Bone marrow aspirate smear
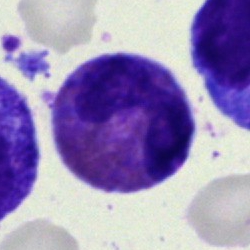
Morphology consistent with an eosinophilic granulocyte.